Bone marrow aspirate smear:
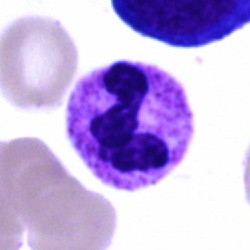Specimen: bone marrow smear.
Classification: segmented neutrophil.
Lineage: myeloid.